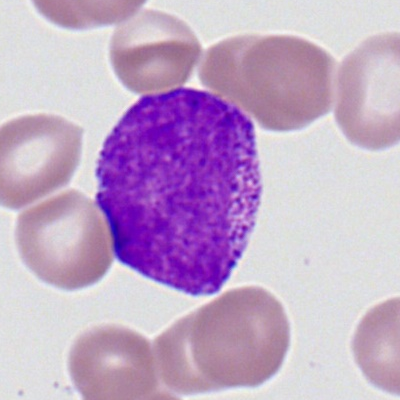

Peripheral blood smear showing a myeloblast.